Bone marrow aspirate smear:
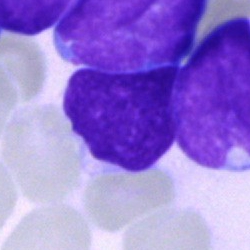 Morphology consistent with a blast cell.